Bone marrow smear; brightfield microscopy, 40× oil immersion: 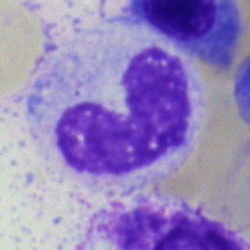
Specimen: bone marrow aspirate smear.
Morphological class: band neutrophil.
Lineage: myeloid.